Bone marrow smear: 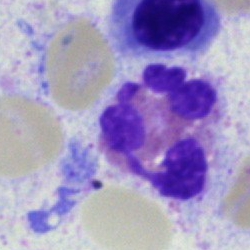

Cell = eosinophilic granulocyte.